Bone marrow aspirate smear.
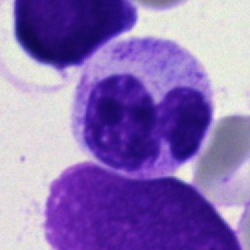Q: What is shown here?
A: It is a neutrophil (segmented).